Bone marrow smear: 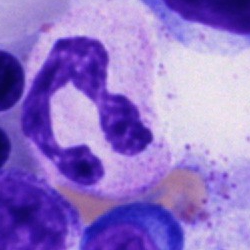Showing a polymorphonuclear neutrophil.